Bone marrow smear: 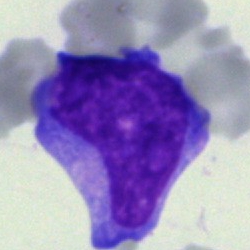

Cell = blast.